Bone marrow smear · 40× oil immersion · field centered on one cell:
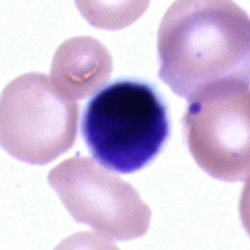Specimen: bone marrow aspirate smear.
Cell type: unidentifiable cell.